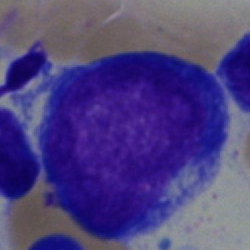

Q: What is the morphological classification of this cell?
A: Blast.